Bone marrow aspirate smear; MGG-stained; 250 by 250 pixels
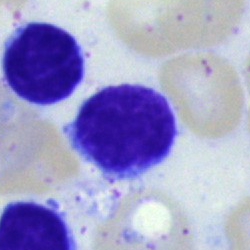The cell shown is a lymphocyte.